Bone marrow smear; single-cell crop: 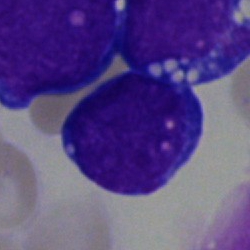 Q: What is shown here?
A: It is a blast.